Bone marrow aspirate smear
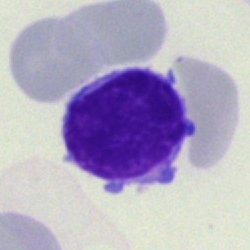A lymphocyte.